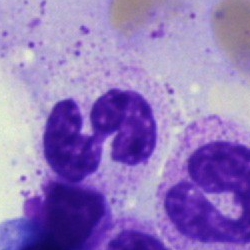
Q: Identify the cell.
A: This is a segmented neutrophil.